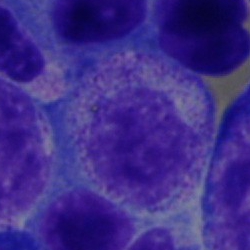Impression — myelocyte.